Bone marrow aspirate smear:
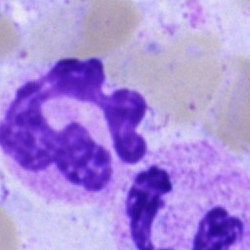
The cell shown is a segmented neutrophil.